Field centered on one cell · bone marrow smear.
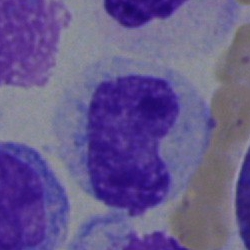Specimen: bone marrow aspirate smear.
Cell type: band neutrophil.
Lineage: myeloid.